40× objective, oil immersion · bone marrow smear · 250 by 250 pixels:
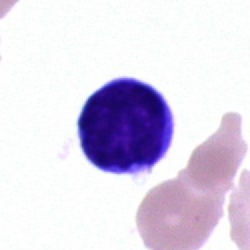 Lymphocyte.